Bone marrow aspirate smear; brightfield microscopy, 40× oil immersion; MGG-stained
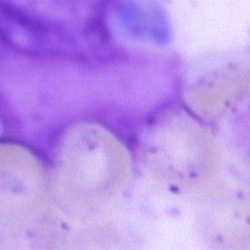 Showing an artefact.